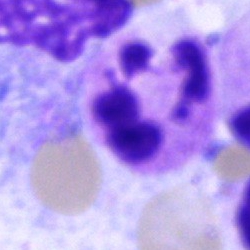 Q: What type of cell is this?
A: This is a neutrophil (segmented).